Peripheral blood smear
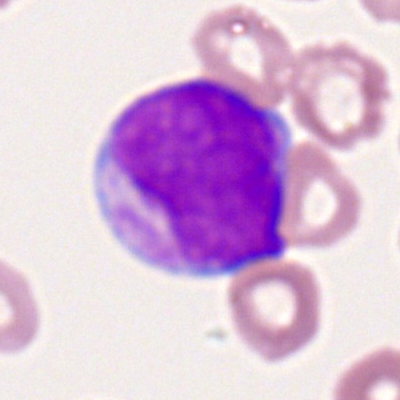

Cell = myeloblast.